Bone marrow smear:
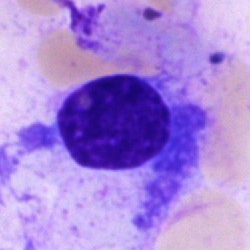

Q: What is shown here?
A: Artefact.